Bone marrow smear. 250×250 px. Field centered on one cell
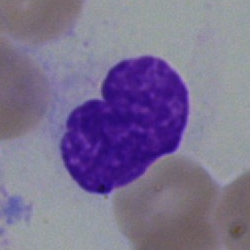

Cell: artifact.